Bone marrow smear
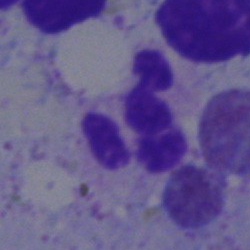

Q: Which cell type is shown here?
A: Polymorphonuclear neutrophil.